MGG-stained; bone marrow smear
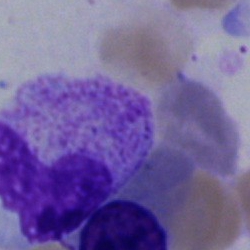
Q: Identify the cell.
A: A metamyelocyte.